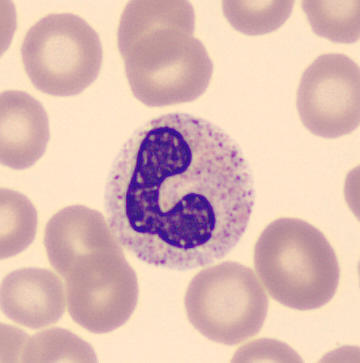

Cell at the center identified as a neutrophil (segmented).

Preparation: Peripheral blood film.